Bone marrow smear.
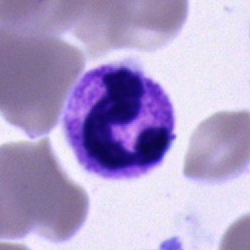

Cell: neutrophil (segmented).